Bone marrow smear; 40× objective, oil immersion.
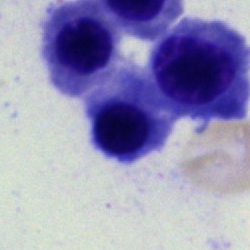 {"cell_type": "nucleated red cell", "lineage": "erythroid"}